Bone marrow smear — 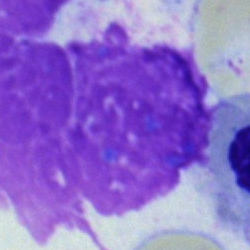
The cell shown is an artefact.